Bone marrow aspirate smear · May-Grünwald-Giemsa/Pappenheim stain · cell of interest centered in the field — 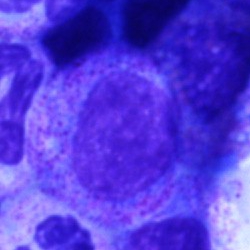Classification: myelocyte.